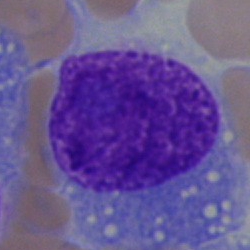Cell: blast.